40× oil immersion; bone marrow smear; image size 250×250
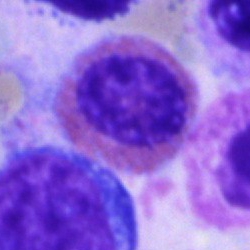 Q: Identify the cell.
A: An eosinophil.